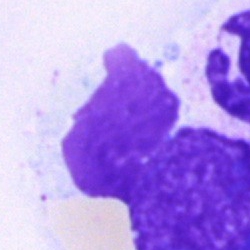

Cell type = artifact.